Bone marrow smear; brightfield, 40× oil-immersion objective:
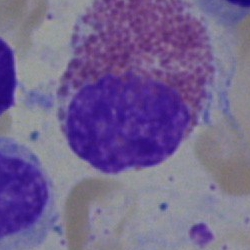

This is an eosinophilic granulocyte.